Bone marrow aspirate smear.
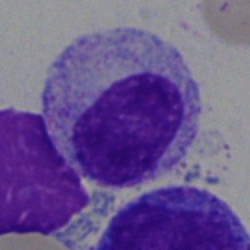Cell type = metamyelocyte.